Bone marrow smear. May-Grünwald-Giemsa stain:
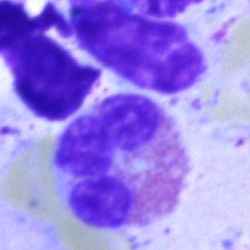
An eosinophilic granulocyte.